40× objective, oil immersion · MGG-stained · bone marrow smear
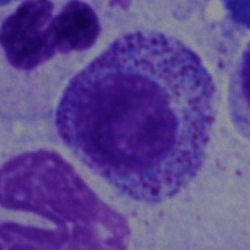 The cell shown is a myelocyte.